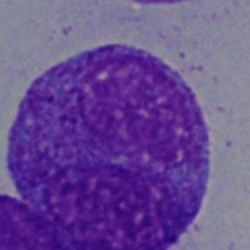
The morphological class is promyelocyte.